Romanowsky stain · peripheral blood film · single-cell crop
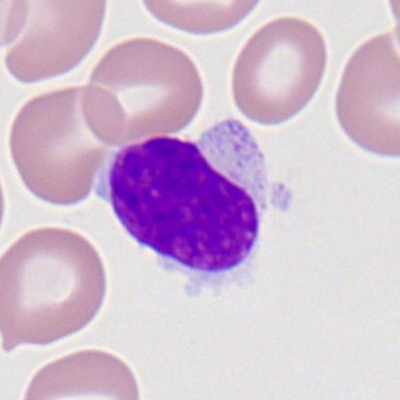
Classification = typical lymphocyte.